Image size 250×250 · bone marrow aspirate smear · Pappenheim-stained.
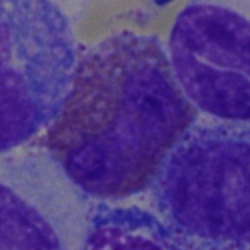

Eosinophilic granulocyte.